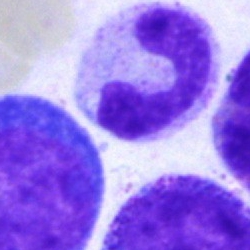 Cell type — band neutrophil.